MGG-stained · bone marrow smear: 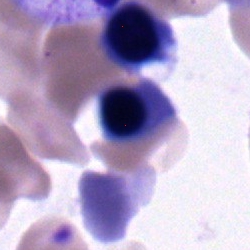 Morphology consistent with a normoblast.